Bone marrow smear.
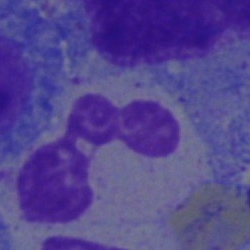
Q: Identify the cell.
A: It is a myelocyte.